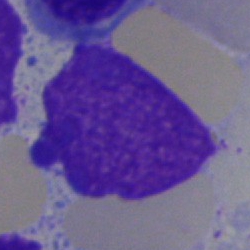 Showing an artifact.